Cell of interest centered in the field; bone marrow aspirate smear — 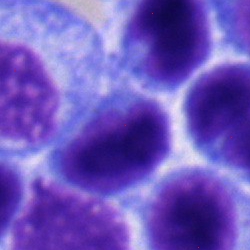The cell shown is a lymphocyte.